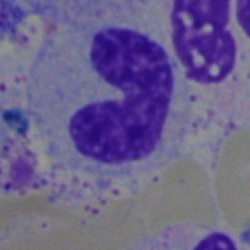

Impression → stab cell.